Bone marrow smear.
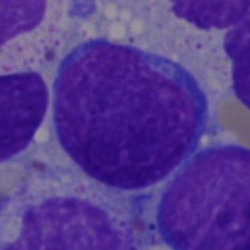This is a lymphocyte.